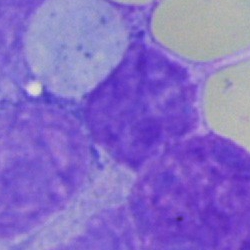

Morphological class: artifact.